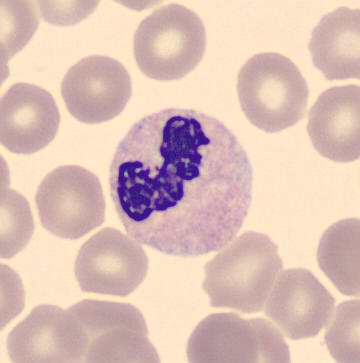 Specimen: peripheral blood smear.
Classification: neutrophil (segmented).